Bone marrow smear.
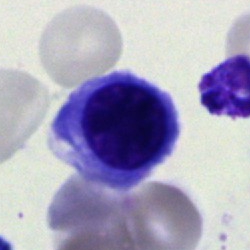

Specimen: bone marrow aspirate smear.
Cell: normoblast.